Bone marrow smear · 40× objective, oil immersion.
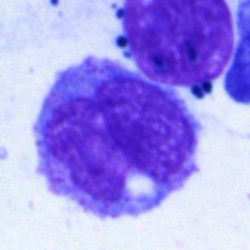A monocyte.